Bone marrow smear · Pappenheim-stained · field centered on one cell:
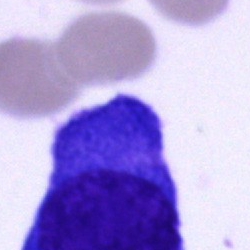 Morphological class — plasma cell.